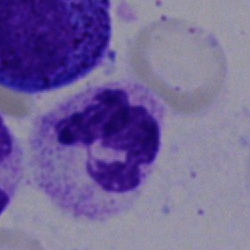
Q: What is shown here?
A: It is a segmented neutrophil.